Cropped around one cell · Pappenheim-stained · bone marrow aspirate smear — 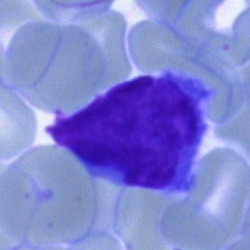
{"cell_type": "lymphocyte", "lineage": "lymphoid"}